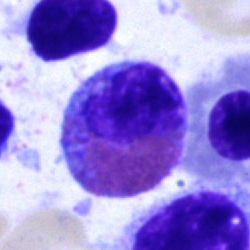

Q: Which cell type is shown here?
A: It is an eosinophilic granulocyte.